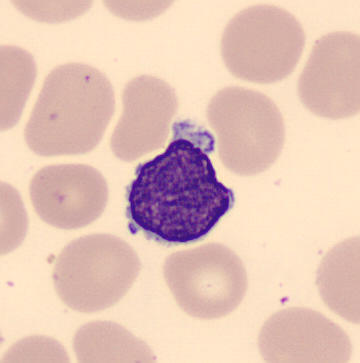Peripheral blood film.
Identified as a lymphocyte.